Bone marrow smear
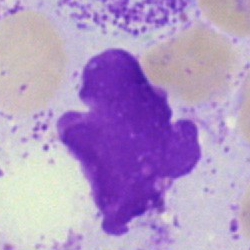

Q: What is shown here?
A: An artifact.